Bone marrow smear.
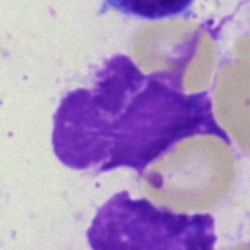

Q: What is shown here?
A: Artefact.